Bone marrow smear.
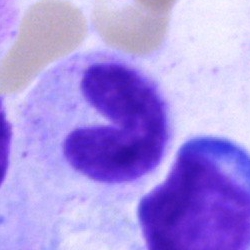

Cell type — band-form neutrophil.